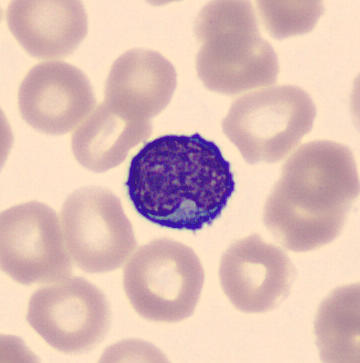Cell: lymphocyte.
Peripheral blood smear; cell of interest centered in the field.